Bone marrow smear. 40× objective, oil immersion — 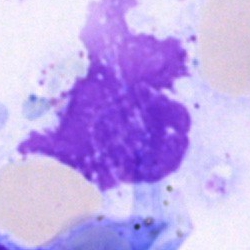 {"cell_type": "artefact"}